Brightfield microscopy, 40× oil immersion · bone marrow aspirate smear:
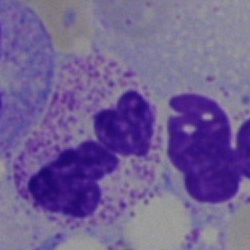Cell type: segmented neutrophil.